Peripheral blood film · Romanowsky-stained:
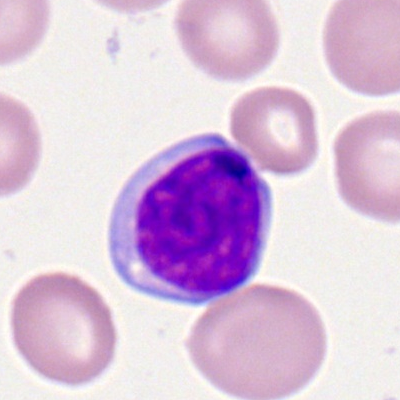Morphology — lymphocyte.